Peripheral blood smear: 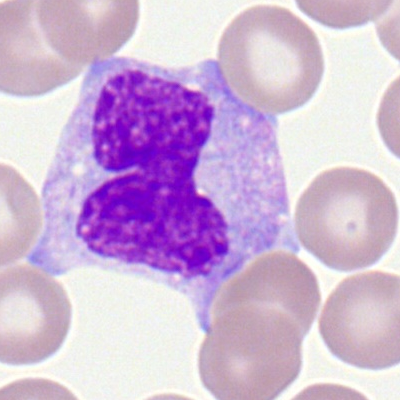{"cell_type": "monocyte"}